250 by 250 pixels; bone marrow aspirate smear
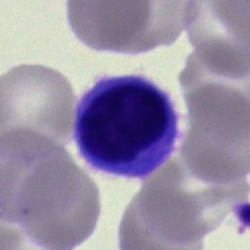This is a lymphocyte.